Bone marrow smear: 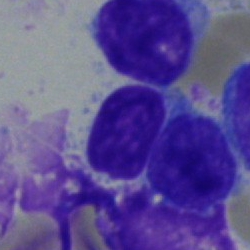
Q: What cell is this?
A: Lymphocyte.